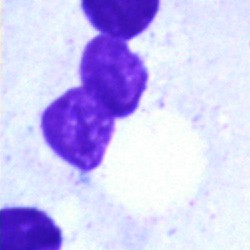

Bone marrow aspirate smear, cell at the center — artefact.